Bone marrow aspirate smear; brightfield, 40× oil-immersion objective.
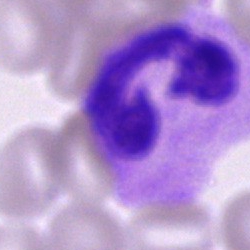Q: Identify the cell.
A: It is a neutrophil (segmented).